Bone marrow aspirate smear. 250×250 px — 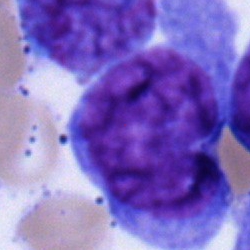Cell — blast.